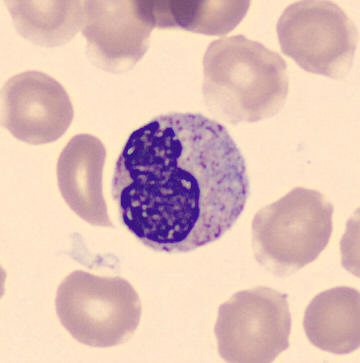
Peripheral blood film. Morphology consistent with a metamyelocyte.